Cropped around one cell. Bone marrow smear.
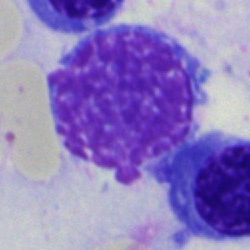

Q: What is shown here?
A: This is an artifact.